Bone marrow smear; field centered on one cell; 250×250 px.
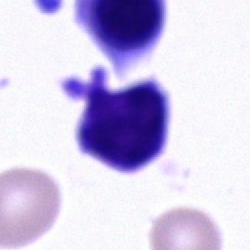
Q: What type of cell is this?
A: A lymphocyte.